Bone marrow smear:
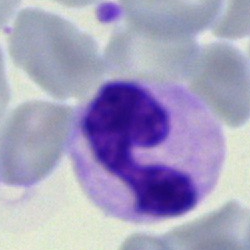 {"cell_type": "segmented neutrophil", "lineage": "myeloid"}